May-Grünwald-Giemsa/Pappenheim stain. Bone marrow aspirate smear. Brightfield, 40× oil-immersion objective — 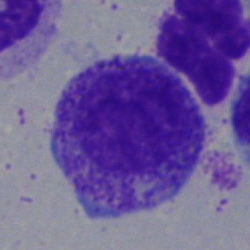
Cell: myelocyte.